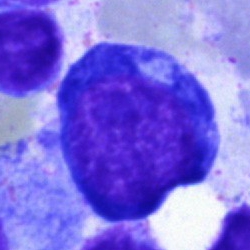
Showing a pronormoblast.